Bone marrow smear — 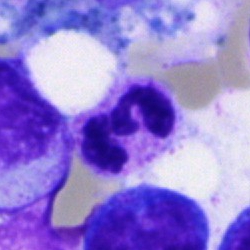

Showing a polymorphonuclear neutrophil.